Bone marrow smear — 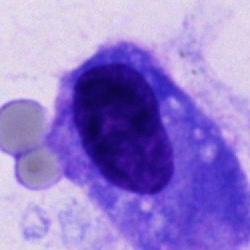

{"cell_type": "other cell type"}